Bone marrow smear — 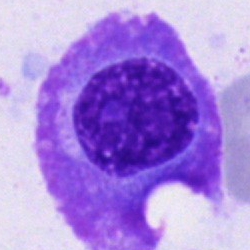 Q: What type of cell is this?
A: A plasma cell.